Bone marrow aspirate smear: 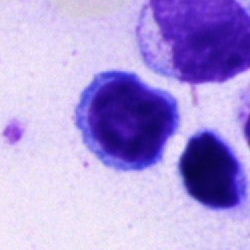 Cell at the center identified as a lymphocyte.